Image size 250×250 · Pappenheim-stained · bone marrow aspirate smear: 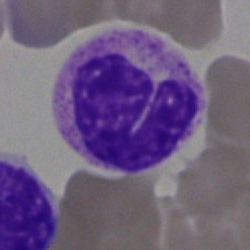 Specimen: bone marrow aspirate smear.
Classification: polymorphonuclear neutrophil.
Lineage: myeloid.